250×250 px; MGG-stained; bone marrow smear: 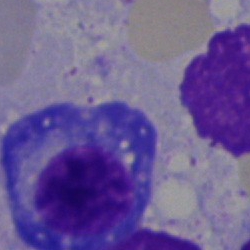
Impression — plasma cell.